Bone marrow aspirate smear: 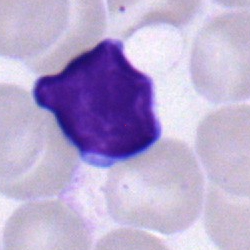 Q: What is the morphological classification of this cell?
A: This is a lymphocyte.